Field centered on one cell. Image size 250×250. Bone marrow aspirate smear: 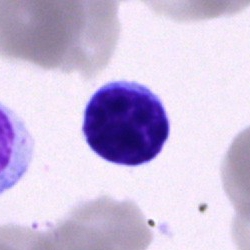
Cell: lymphocyte.